Bone marrow smear.
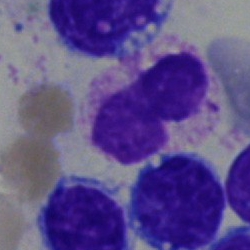

Neutrophil (band).